Bone marrow aspirate smear; 250 by 250 pixels
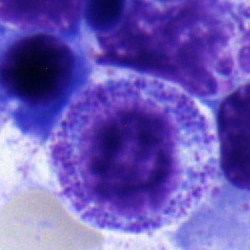
Cell at the center identified as a myelocyte.